Bone marrow aspirate smear: 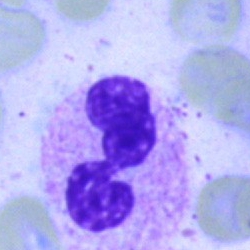 Cell = neutrophil (segmented).